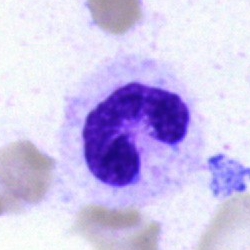 Morphological class: segmented neutrophil.